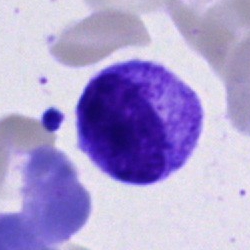 Bone marrow aspirate smear, cell at the center — promyelocyte.